Peripheral blood film; Romanowsky-type stain:
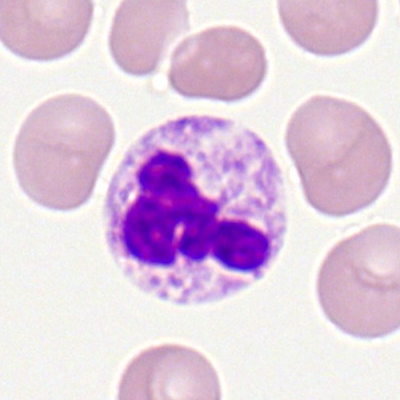 Segmented neutrophil.